Bone marrow aspirate smear.
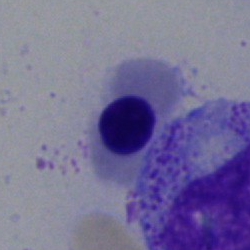
Morphological class — normoblast.